100× oil immersion. Peripheral blood smear. Romanowsky stain:
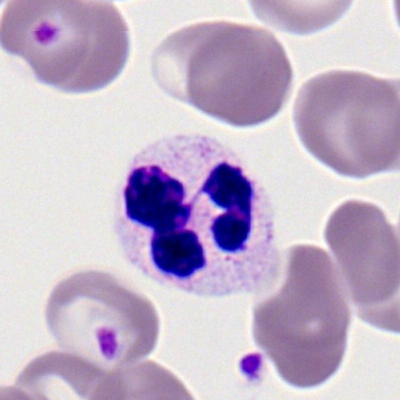Classification = neutrophil (segmented).